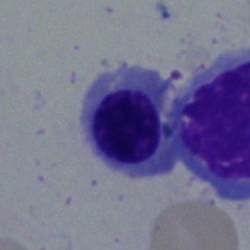

Cell — nucleated red cell.